Peripheral blood film. 400×400 — 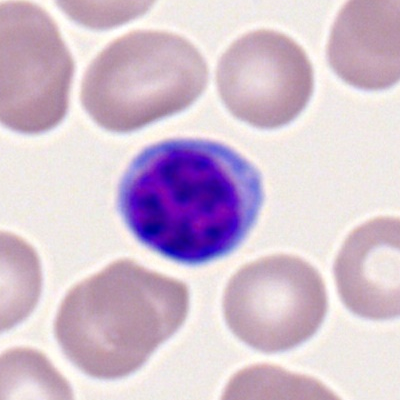Classification: typical lymphocyte.